40× oil immersion · bone marrow smear.
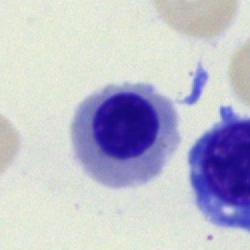

Impression → nucleated red blood cell.